Bone marrow smear
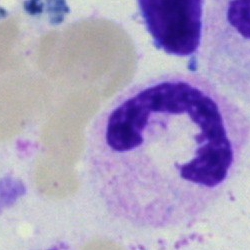
Q: What is the morphological classification of this cell?
A: Segmented neutrophil.